Bone marrow smear: 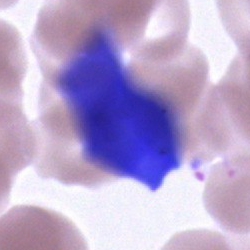

{"cell_type": "artefact"}